Bone marrow aspirate smear; 250×250; May-Grünwald-Giemsa/Pappenheim stain.
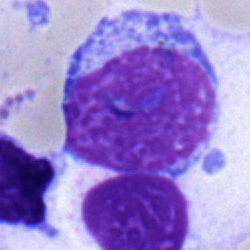Q: What type of cell is this?
A: This is a lymphocyte.